Cell of interest centered in the field; May-Grünwald-Giemsa stain; bone marrow aspirate smear.
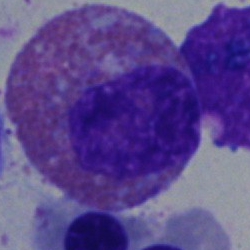Specimen: bone marrow aspirate smear.
Cell type: eosinophil.
Lineage: myeloid.